Bone marrow aspirate smear. May-Grünwald-Giemsa/Pappenheim stain — 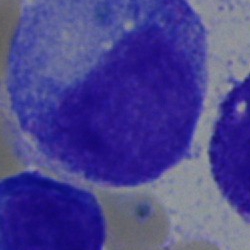
Cell = promyelocyte.